Bone marrow smear; 250×250 px: 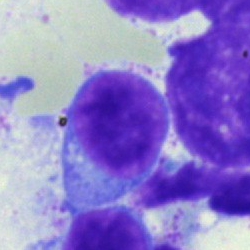Q: What is the morphological classification of this cell?
A: This is a lymphocyte.